Bone marrow smear; Pappenheim-stained.
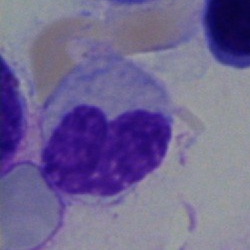

Cell type — metamyelocyte.